May-Grünwald-Giemsa stain; bone marrow smear:
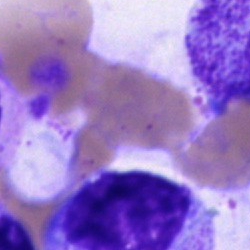
Specimen: bone marrow smear.
Cell type: unidentifiable cell.